Cell of interest centered in the field · bone marrow aspirate smear: 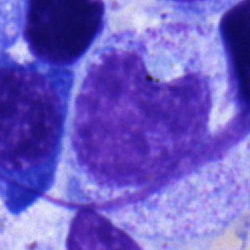
Morphology — myelocyte.